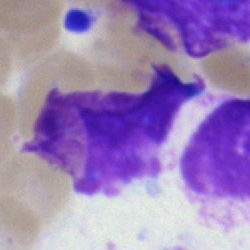

An artefact.